Bone marrow smear.
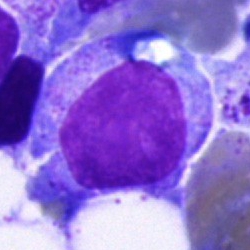
This is a blast cell.